Bone marrow aspirate smear; brightfield microscopy, 40× oil immersion
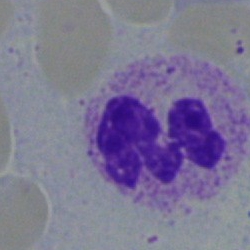
Impression → band-form neutrophil.